Brightfield microscopy, 40× oil immersion; bone marrow aspirate smear: 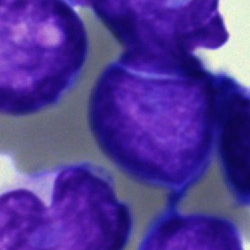 Morphology → blast cell.